Bone marrow smear.
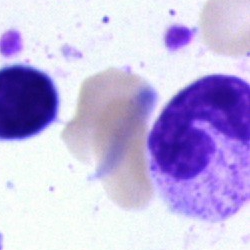A segmented neutrophil.